Bone marrow aspirate smear — 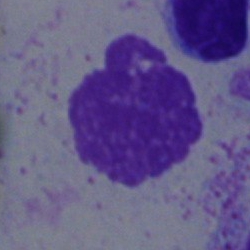
Cell at the center identified as an artefact.